250 by 250 pixels. Bone marrow aspirate smear:
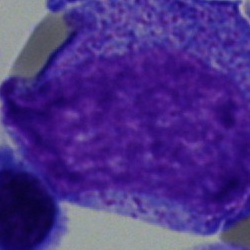
Morphology — promyelocyte.